40× oil immersion. Bone marrow aspirate smear
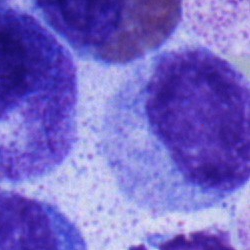

Classification — myelocyte.